40× oil immersion; bone marrow aspirate smear.
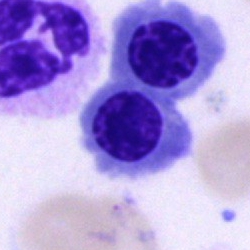 A normoblast.